Bone marrow aspirate smear — 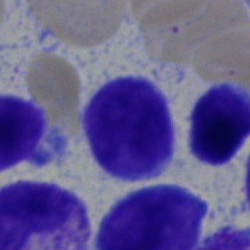 Impression → lymphocyte.